Bone marrow aspirate smear:
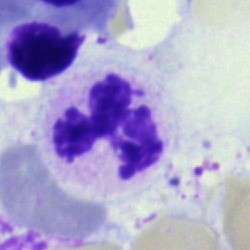 Morphology consistent with a polymorphonuclear neutrophil.